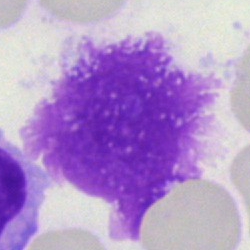

Classification: artefact.